Single-cell crop · peripheral blood smear · 400 by 400 pixels
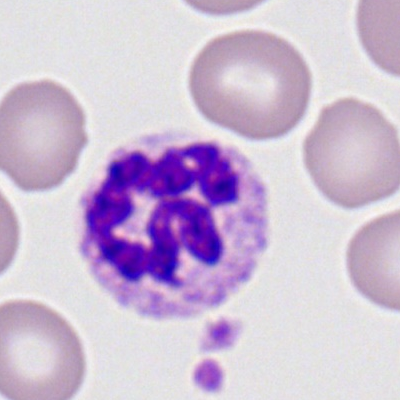

Morphology consistent with a neutrophil (segmented).